May Grünwald-Giemsa stain. Automated cell imaging (CellaVision DM96). Peripheral blood film — 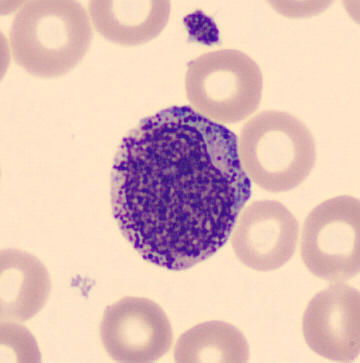

Morphological class — promyelocyte.